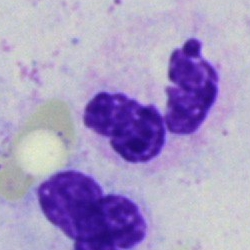

Classification = polymorphonuclear neutrophil.